Brightfield microscopy, 40× oil immersion · bone marrow smear:
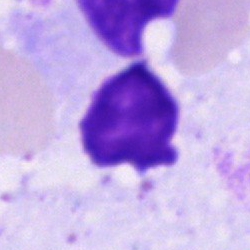

An artifact.